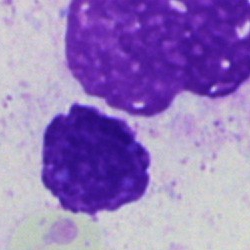 This is an artefact.